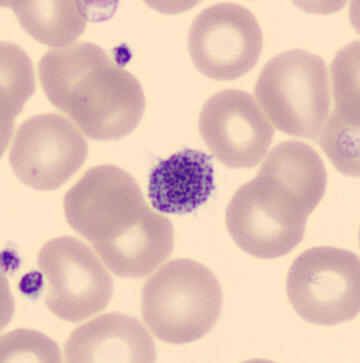

Impression — thrombocyte.